Pappenheim-stained · bone marrow aspirate smear:
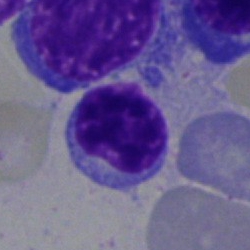Showing a lymphocyte.